Bone marrow smear
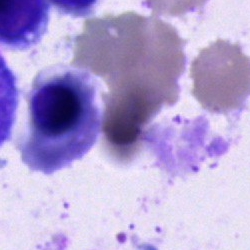 A nucleated red cell.